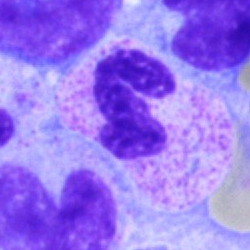

Cell: segmented neutrophil.